Brightfield microscopy, 40× oil immersion · MGG-stained · bone marrow smear: 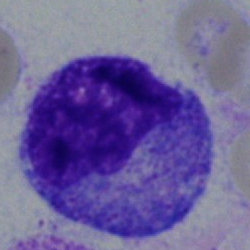

Showing a myelocyte.